Romanowsky-stained. Peripheral blood smear — 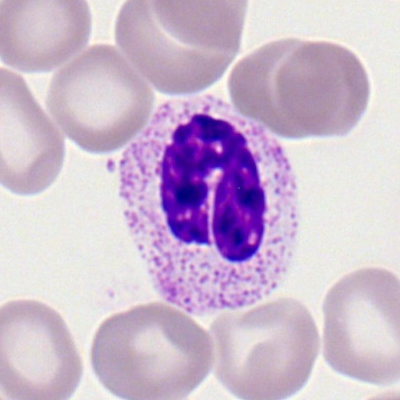{"cell_type": "band neutrophil"}